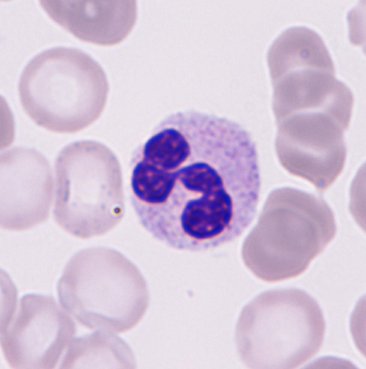 Morphology consistent with a neutrophil.